Bone marrow smear — 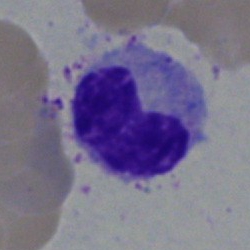{"cell_type": "metamyelocyte"}